Bone marrow aspirate smear.
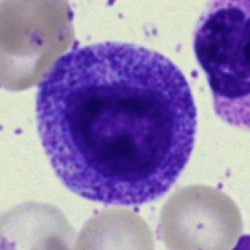

Myelocyte.